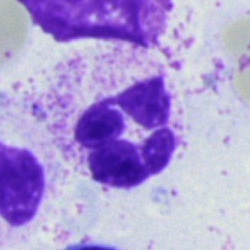Q: What cell is this?
A: Segmented neutrophil.